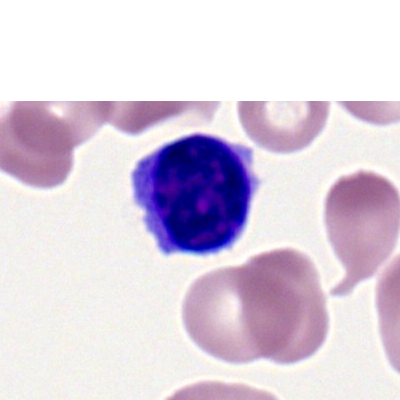Q: What is the morphological classification of this cell?
A: A lymphocyte.